Bone marrow smear:
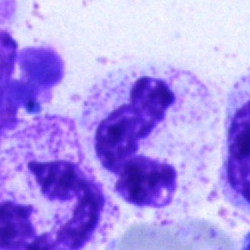
The cell type is neutrophil (segmented).